MGG-stained; bone marrow aspirate smear; cropped around one cell — 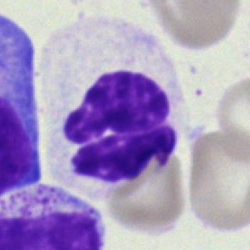

Q: What cell is this?
A: This is a polymorphonuclear neutrophil.